Bone marrow smear: 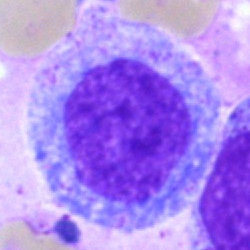
Specimen: bone marrow aspirate smear.
Classification: progranulocyte.
Lineage: myeloid.